Bone marrow smear. 40× oil immersion:
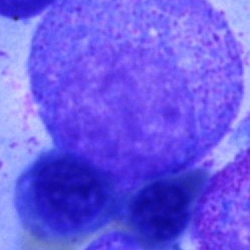

The cell shown is a promyelocyte.